Bone marrow aspirate smear · May-Grünwald-Giemsa/Pappenheim stain:
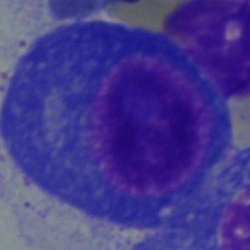 Showing a plasmacyte.